May-Grünwald-Giemsa stain. Bone marrow aspirate smear: 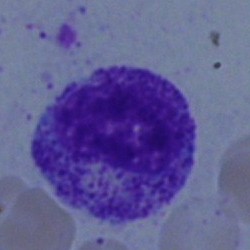
Cell: myelocyte.